Bone marrow aspirate smear
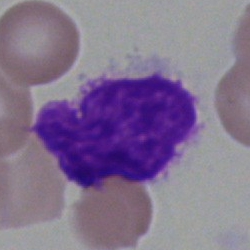Classification: artifact.